Bone marrow smear. Field centered on one cell:
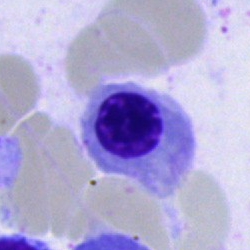 Q: What type of cell is this?
A: It is an erythroblast.